Bone marrow smear; 40× oil immersion.
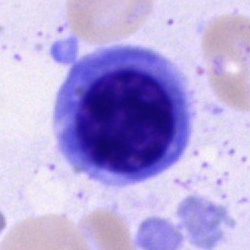 This is a nucleated red cell.